250×250; bone marrow smear; single-cell crop.
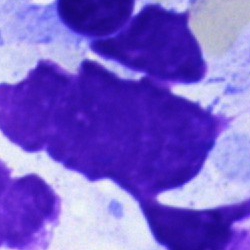

Specimen: bone marrow smear.
Cell type: artefact.